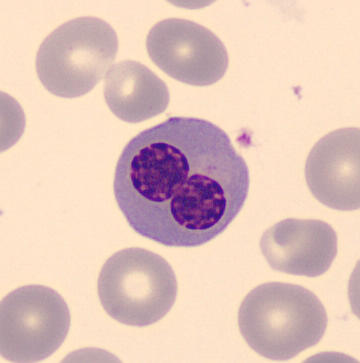 The classification is erythroblast. Acquisition: Peripheral blood film; May-Grünwald-Giemsa-stained.